Peripheral blood smear:
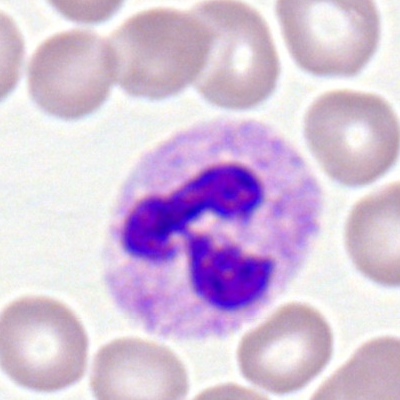The cell shown is a polymorphonuclear neutrophil.